Bone marrow smear
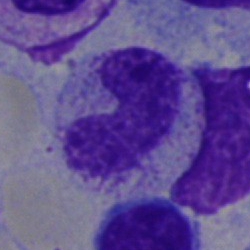

Showing a stab cell.